Peripheral blood smear: 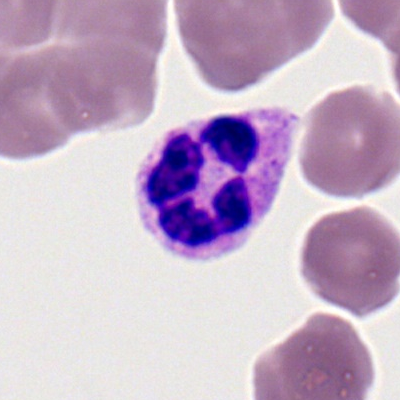Classification: segmented neutrophil.